Peripheral blood film: 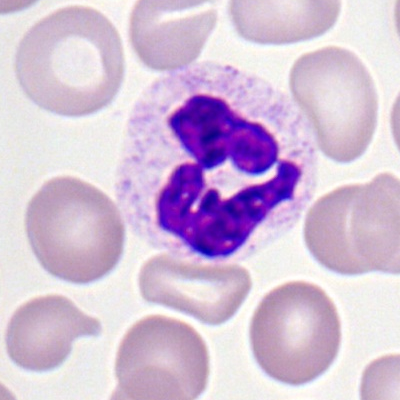 Q: What is the morphological classification of this cell?
A: Polymorphonuclear neutrophil.